Cell of interest centered in the field. Bone marrow aspirate smear:
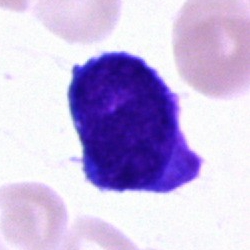

Q: What cell is this?
A: It is a blast.